May-Grünwald-Giemsa/Pappenheim stain; bone marrow aspirate smear — 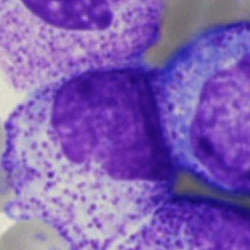
The cell is myelocyte.